Bone marrow aspirate smear · single-cell crop · 40× objective, oil immersion:
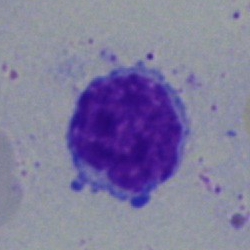

The morphological class is lymphocyte.